Cropped around one cell · bone marrow aspirate smear · brightfield, 40× oil-immersion objective.
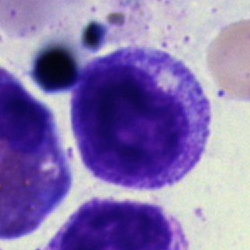Morphological class: myelocyte.